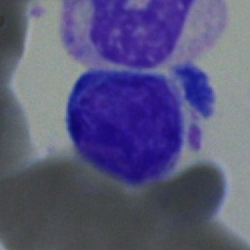Cell type = lymphocyte.